Peripheral blood film
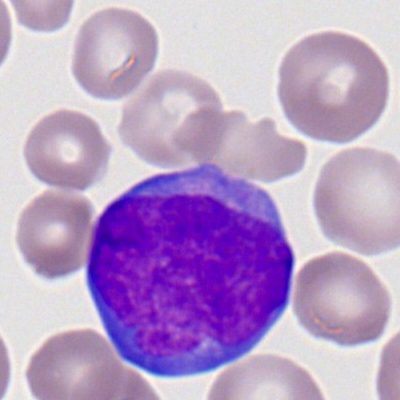
Morphology — myeloblast.